Brightfield, 40× oil-immersion objective; bone marrow smear; single-cell crop
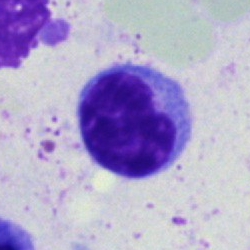Cell type — lymphocyte.